Cell of interest centered in the field. Peripheral blood smear
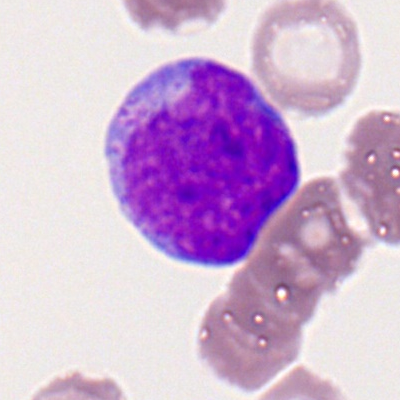
This is a myeloblast.